Bone marrow aspirate smear:
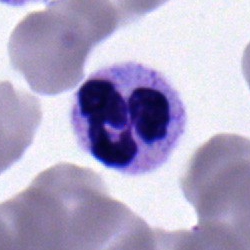

Morphology — neutrophil (segmented).